Bone marrow aspirate smear:
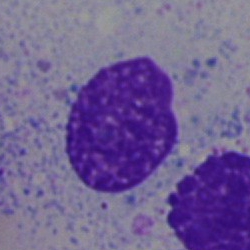 Q: What is shown here?
A: It is an artifact.